Bone marrow smear. Single-cell crop — 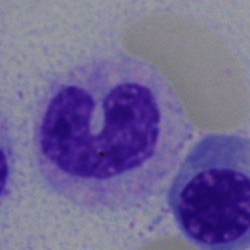
The classification is stab cell.